May-Grünwald-Giemsa/Pappenheim stain · bone marrow smear — 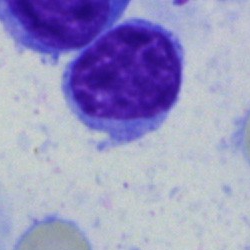 The classification is lymphocyte.